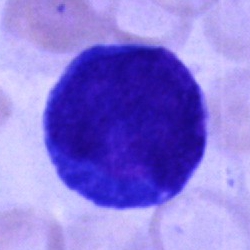 Specimen: bone marrow smear.
Cell: blast cell.